Bone marrow aspirate smear:
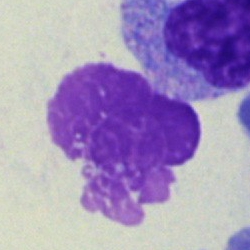
Morphology — artefact.